Bone marrow aspirate smear: 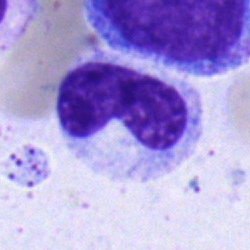Cell: metamyelocyte.